250 by 250 pixels. Bone marrow aspirate smear.
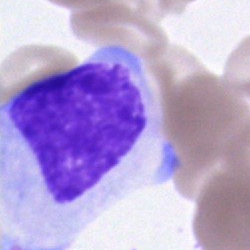
Morphology consistent with an unidentifiable cell.